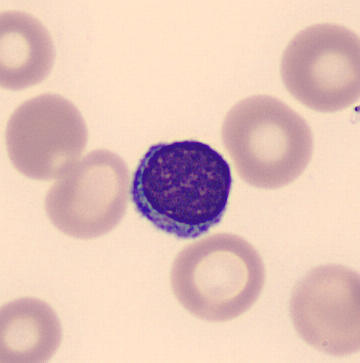
{"cell_type": "lymphocyte"}
Image: Peripheral blood film.